Bone marrow aspirate smear
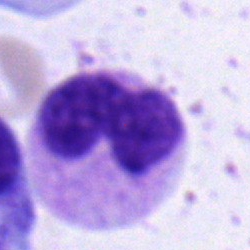

Q: Identify the cell.
A: A neutrophil (band).